Bone marrow aspirate smear
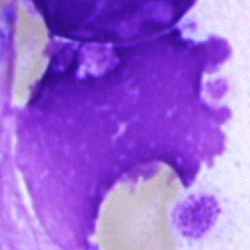 Artifact.